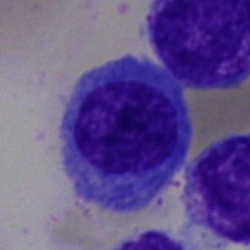Q: What cell is this?
A: Blast.